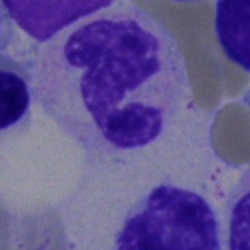

Classification = polymorphonuclear neutrophil.